Bone marrow smear:
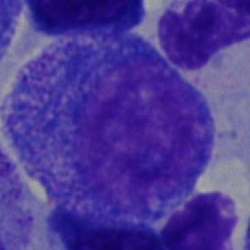Promyelocyte.